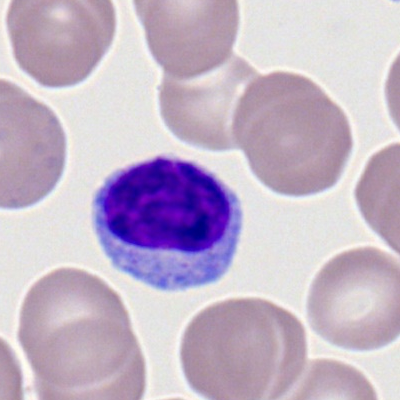

Morphology consistent with a lymphocyte.